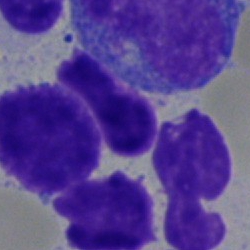

The cell shown is an artifact.